Bone marrow smear.
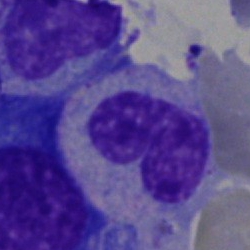 Specimen: bone marrow smear.
Cell: neutrophil (band).